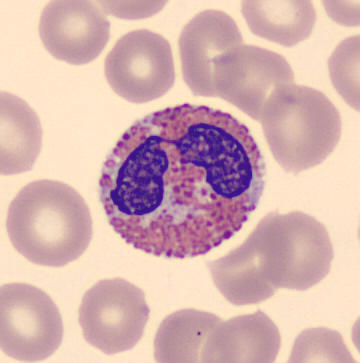
Preparation: Peripheral blood smear.

Classification: eosinophilic granulocyte.